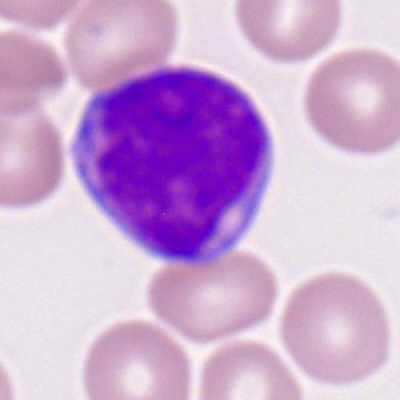Cell type: myeloblast.